Bone marrow aspirate smear; May-Grünwald-Giemsa stain:
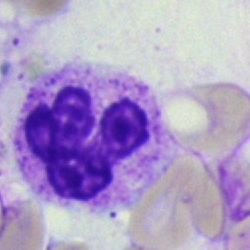

Specimen: bone marrow aspirate smear.
Classification: polymorphonuclear neutrophil.